Image size 250×250; bone marrow aspirate smear
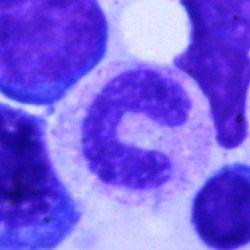 Cell: neutrophil (band).